Bone marrow aspirate smear. Cell of interest centered in the field — 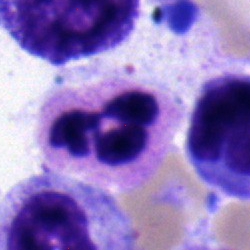

Q: Identify the cell.
A: Neutrophil (segmented).